Bone marrow aspirate smear: 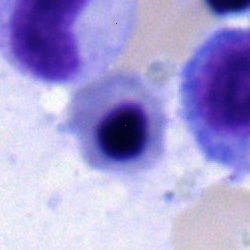The classification is nucleated red blood cell.